Bone marrow aspirate smear.
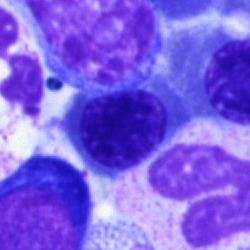
Q: What cell is this?
A: It is a nucleated red cell.